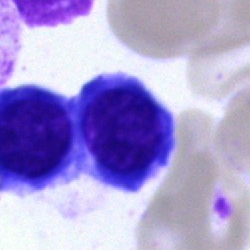 The cell type is normoblast.